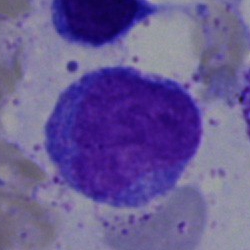
Specimen: bone marrow smear.
Classification: lymphocyte.
Lineage: lymphoid.